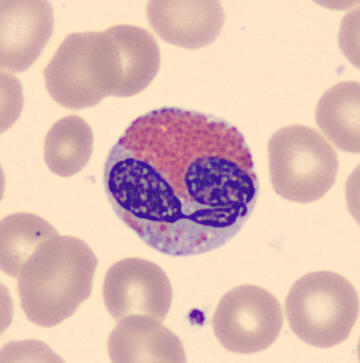

Morphology consistent with an eosinophilic granulocyte.

Acquisition: Peripheral blood film.